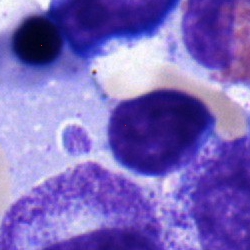 The morphological class is lymphocyte.